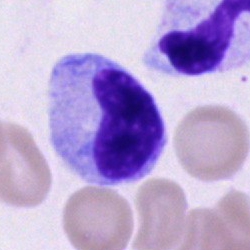

Q: Which cell type is shown here?
A: Metamyelocyte.